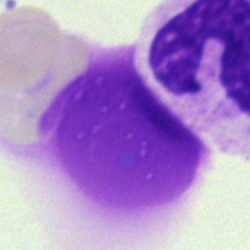Artifact.